Bone marrow smear:
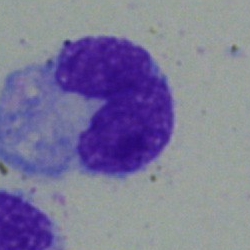 Impression → metamyelocyte.